Peripheral blood smear; 400 by 400 pixels: 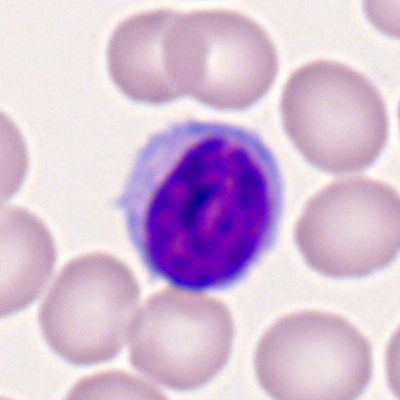

Lymphocyte.